Bone marrow aspirate smear: 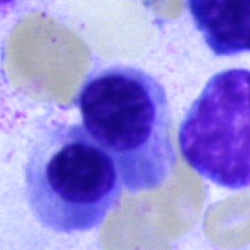The classification is erythroblast.